Cell of interest centered in the field; bone marrow aspirate smear
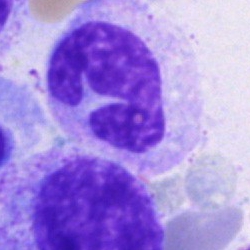
Specimen: bone marrow smear.
Morphological class: monocyte.